Cropped around one cell. Bone marrow aspirate smear. 250×250 px.
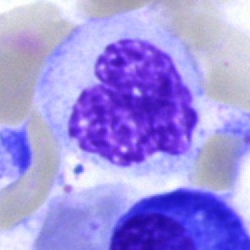 The classification is artifact.